May-Grünwald-Giemsa/Pappenheim stain; bone marrow smear
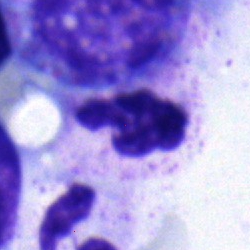
Q: Which cell type is shown here?
A: A neutrophil (segmented).